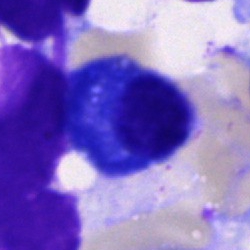
Cell = plasma cell.